Bone marrow smear; 40× objective, oil immersion:
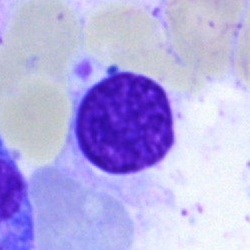
Morphology consistent with a lymphocyte.